Image size 250×250 · bone marrow smear · brightfield microscopy, 40× oil immersion:
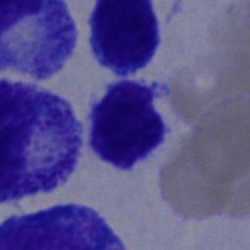 Morphology → lymphocyte.